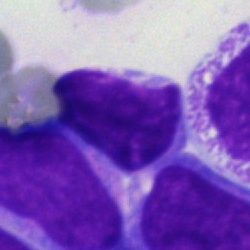Specimen: bone marrow smear.
Classification: blast cell.